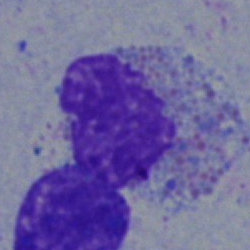Impression — myelocyte.